250×250. Bone marrow aspirate smear.
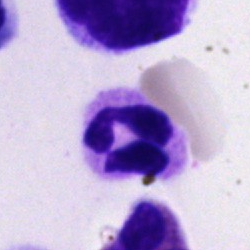

Cell — segmented neutrophil.